Bone marrow aspirate smear
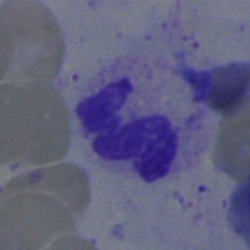Cell: neutrophil (segmented).